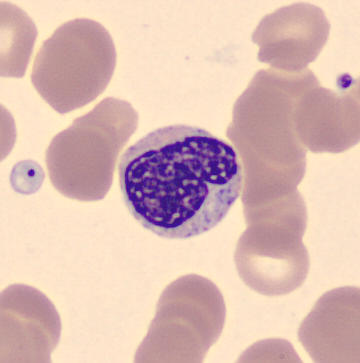 Peripheral blood smear · MGG-stained.
Metamyelocyte.